Cropped around one cell. Bone marrow aspirate smear. Brightfield microscopy, 40× oil immersion.
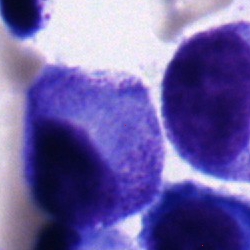
A myelocyte.